Peripheral blood smear.
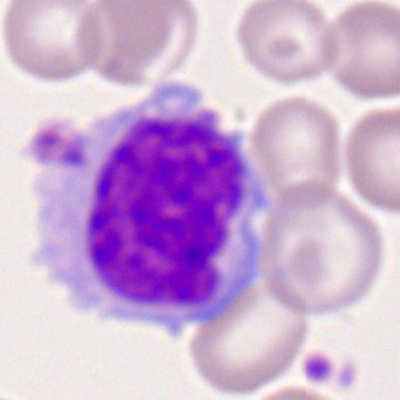 Morphology → monocyte.